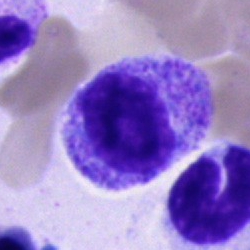

Cell — progranulocyte.